Cell of interest centered in the field; MGG-stained; bone marrow smear — 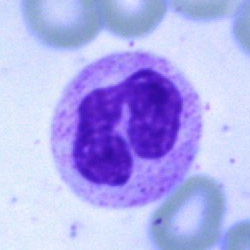

{"cell_type": "segmented neutrophil"}